Brightfield microscopy, 40× oil immersion. Bone marrow smear — 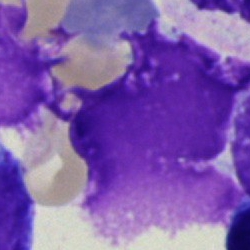 Q: What is shown here?
A: An artefact.